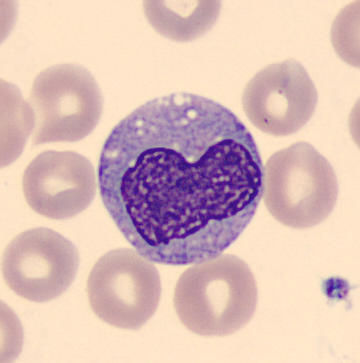 Peripheral blood smear.
Q: What is the morphological classification of this cell?
A: It is a monocyte.